Bone marrow aspirate smear; field centered on one cell:
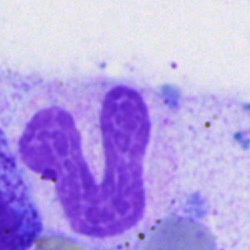

An artefact.